Field centered on one cell · bone marrow aspirate smear · MGG-stained — 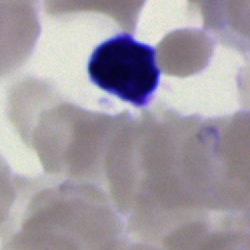Morphology consistent with a lymphocyte.